Bone marrow smear — 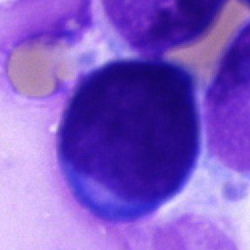{"cell_type": "blast"}